Bone marrow smear:
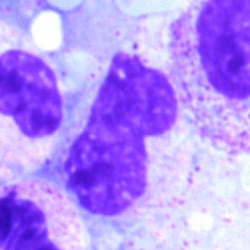 Morphological class = band-form neutrophil.